Peripheral blood film: 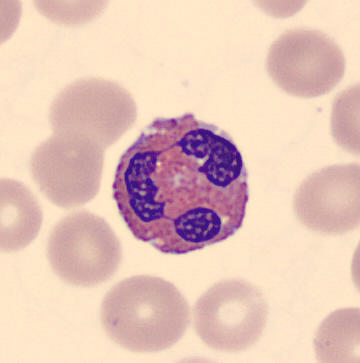An eosinophilic granulocyte.